Peripheral blood film
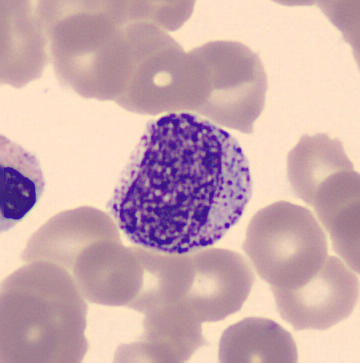 Cell at the center identified as a myelocyte.